250×250 · bone marrow smear · single-cell crop
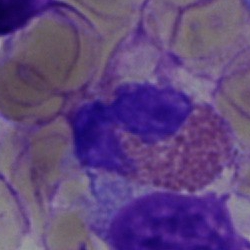

Showing an eosinophilic granulocyte.